Bone marrow aspirate smear — 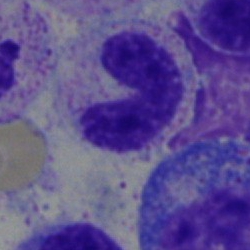

The cell shown is a band neutrophil.